Bone marrow smear:
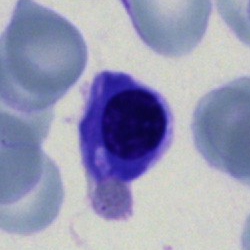 The morphological class is nucleated red cell.